Bone marrow aspirate smear: 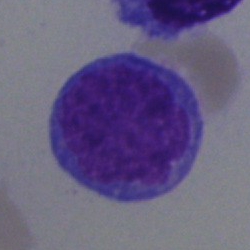

The morphological class is blast.